Bone marrow aspirate smear:
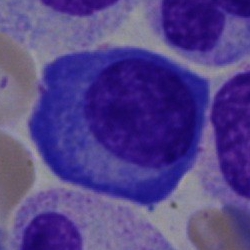 Q: Which cell type is shown here?
A: A plasma cell.